Bone marrow aspirate smear. 250×250 px.
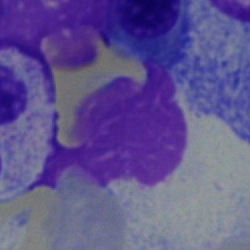 Showing an artefact.